Bone marrow smear: 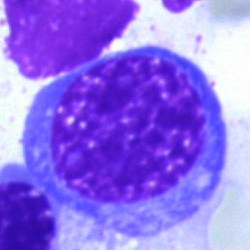 Specimen: bone marrow smear.
Classification: nucleated red blood cell.
Lineage: erythroid.